Bone marrow smear.
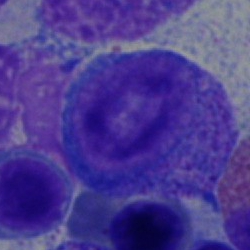
Cell type: progranulocyte.